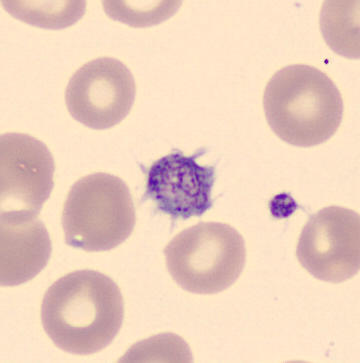Preparation: Peripheral blood smear. CellaVision DM96 digital cell image.
Cell type — platelet (thrombocyte).